Peripheral blood smear
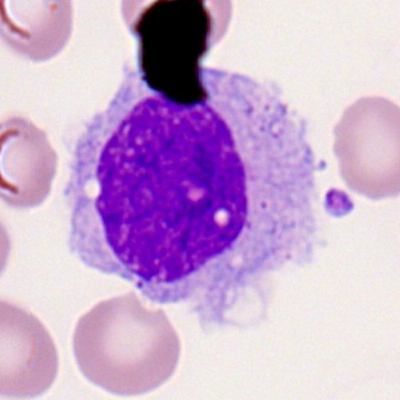

Q: What is the morphological classification of this cell?
A: A monocyte.